Image size 250×250. Bone marrow smear. May-Grünwald-Giemsa/Pappenheim stain:
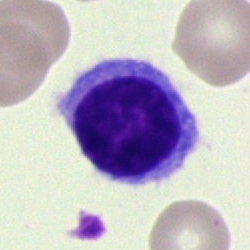Q: What is shown here?
A: Lymphocyte.